Single-cell crop. Bone marrow smear — 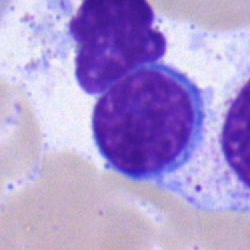
Specimen: bone marrow smear.
Classification: lymphocyte.
Lineage: lymphoid.